Field centered on one cell; bone marrow smear: 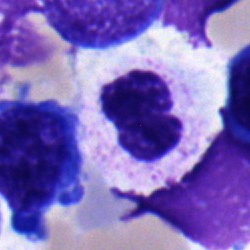
Specimen: bone marrow aspirate smear.
Morphological class: neutrophil (segmented).
Lineage: myeloid.